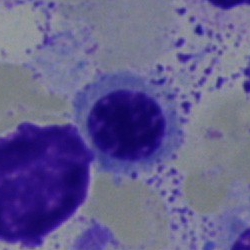
Q: What type of cell is this?
A: A nucleated red blood cell.